Cropped around one cell. Bone marrow aspirate smear
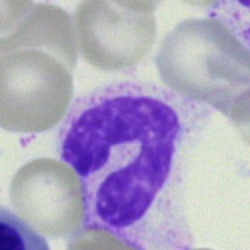{"cell_type": "neutrophil (band)", "lineage": "myeloid"}